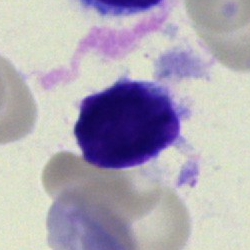

Morphological class — lymphocyte.